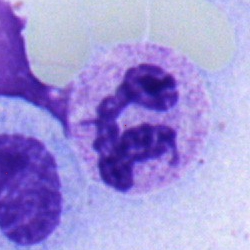 A segmented neutrophil.